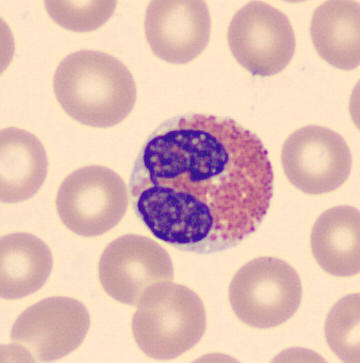
{"cell_type": "eosinophilic granulocyte", "lineage": "myeloid"}